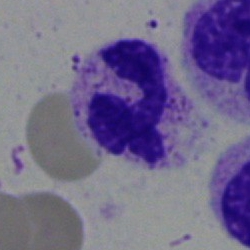
Showing a neutrophil (segmented).